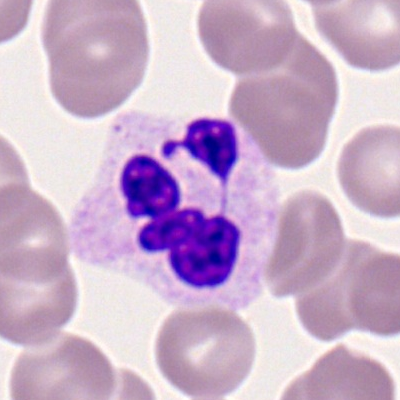
Morphology consistent with a segmented neutrophil.